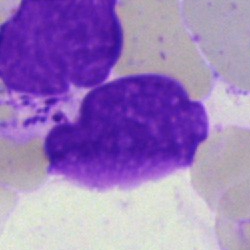 Impression → artefact.